Image size 250×250 · single-cell crop · bone marrow smear — 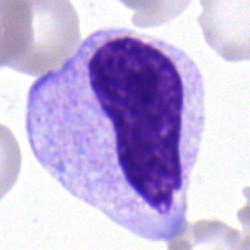

{"cell_type": "myelocyte", "lineage": "myeloid"}